Peripheral blood smear · cell of interest centered in the field.
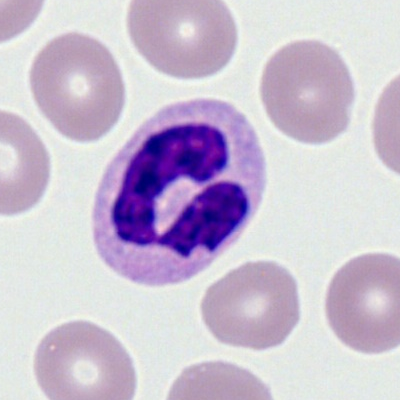
Morphology → neutrophil (segmented).